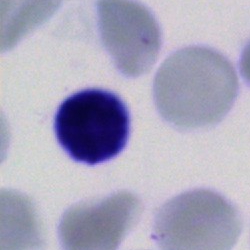 Q: Which cell type is shown here?
A: It is a lymphocyte.